Bone marrow smear:
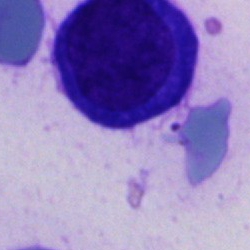Specimen: bone marrow smear.
Cell: unidentifiable cell.